Bone marrow smear.
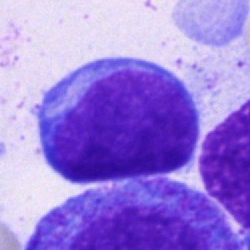Specimen: bone marrow smear.
Cell: blast cell.